May-Grünwald-Giemsa stain; bone marrow aspirate smear; 40× objective, oil immersion
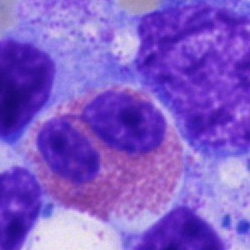This is an eosinophil.